Bone marrow smear. 250×250 — 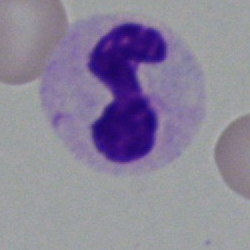The morphological class is neutrophil (segmented).